Peripheral blood film; field centered on one cell.
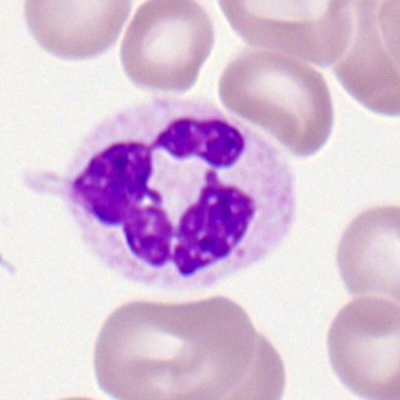Morphology → neutrophil (segmented).